Image size 250×250. Bone marrow aspirate smear: 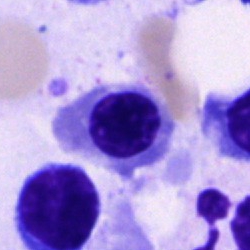Morphological class = erythroblast.